Bone marrow aspirate smear.
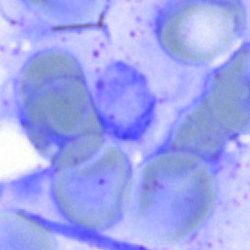

{"cell_type": "artifact"}